Bone marrow smear
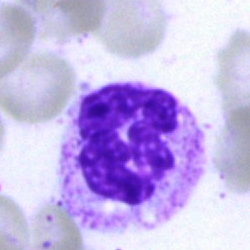
Cell at the center identified as a neutrophil (segmented).